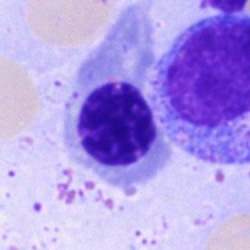 Nucleated red cell.